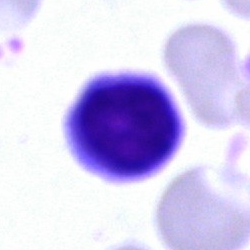
Q: What is the morphological classification of this cell?
A: It is a lymphocyte.